Bone marrow aspirate smear; May-Grünwald-Giemsa/Pappenheim stain: 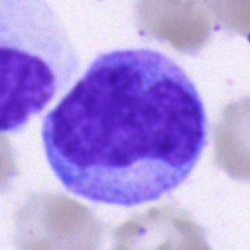
Impression → monocyte.